Peripheral blood smear: 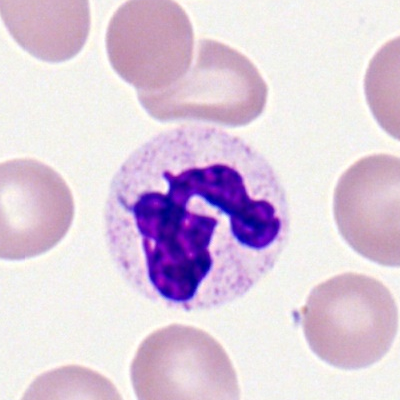Cell at the center identified as a neutrophil (segmented).